Bone marrow aspirate smear · Pappenheim-stained:
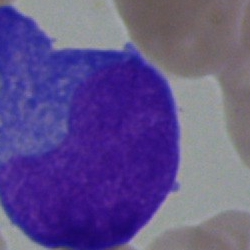 Blast cell.